Bone marrow smear — 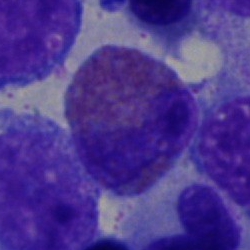 {"cell_type": "eosinophil", "lineage": "myeloid"}